Bone marrow aspirate smear.
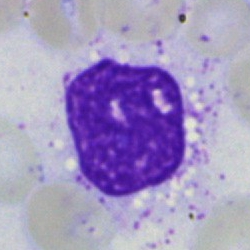

Cell type = artefact.